Bone marrow aspirate smear
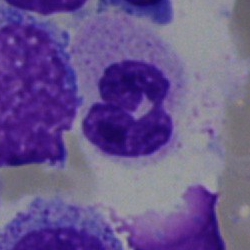

A polymorphonuclear neutrophil.